Bone marrow smear
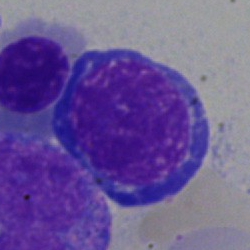 Classification: nucleated red blood cell.